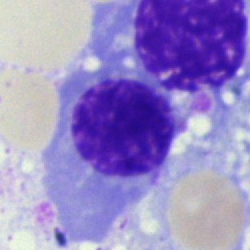

Morphology → normoblast.